Bone marrow aspirate smear — 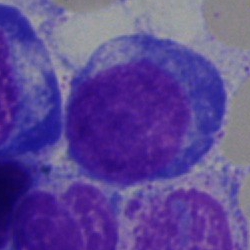Morphology consistent with a lymphocyte.